MGG stain. Peripheral blood smear
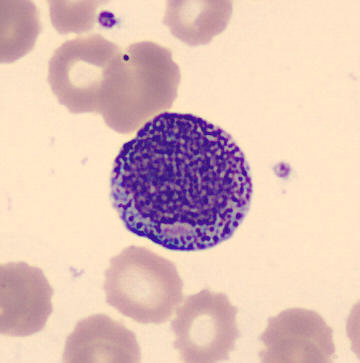 Morphology → progranulocyte.